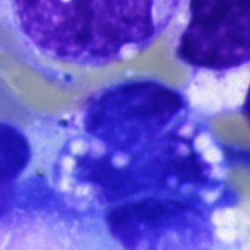 {"cell_type": "artifact"}